Bone marrow aspirate smear; 250×250 px — 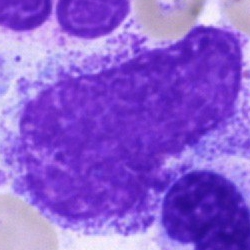
Q: What is shown here?
A: An artefact.